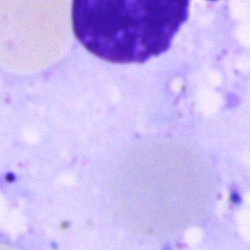

Specimen: bone marrow smear.
Classification: artefact.